Brightfield microscopy, 40× oil immersion · bone marrow aspirate smear · Pappenheim-stained:
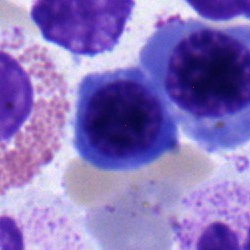 Classification: normoblast.